Bone marrow smear
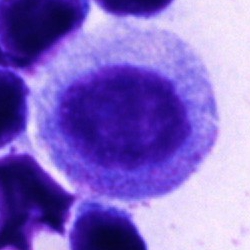Cell: promyelocyte.